Bone marrow aspirate smear · MGG-stained — 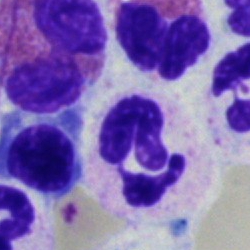
Q: Identify the cell.
A: Polymorphonuclear neutrophil.